400×400 px · peripheral blood film:
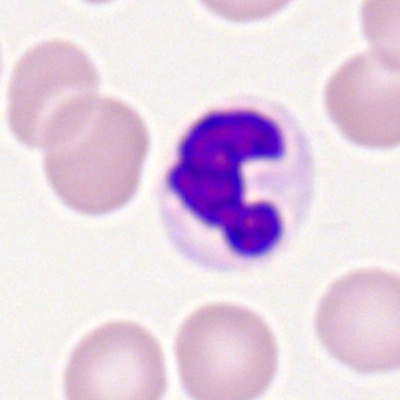 Cell: segmented neutrophil.